Pappenheim-stained. Bone marrow aspirate smear
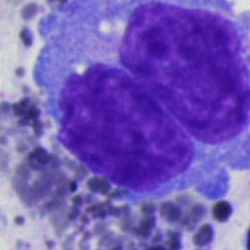
Impression → artifact.